Cropped around one cell · bone marrow smear · May-Grünwald-Giemsa/Pappenheim stain: 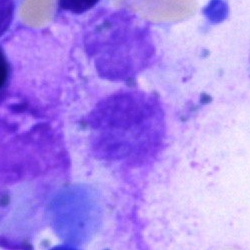 {"cell_type": "artefact"}